Peripheral blood film.
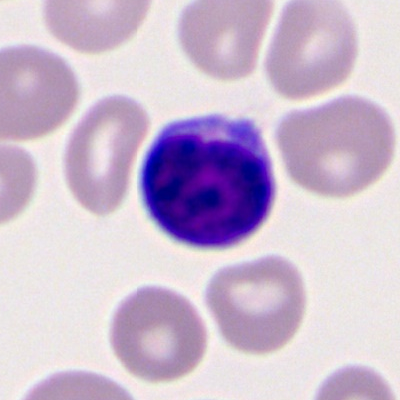
Showing a lymphocyte.